Pappenheim-stained. Bone marrow smear: 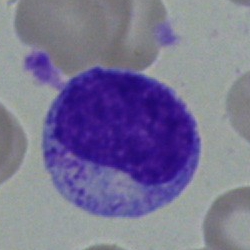
Showing a metamyelocyte.